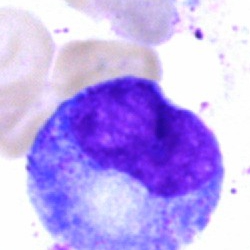

Single-cell crop from a bone marrow smear: metamyelocyte.